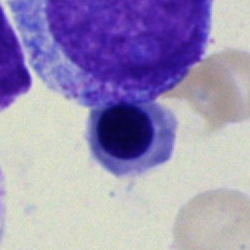This is a nucleated red blood cell.